Bone marrow smear. 250 by 250 pixels:
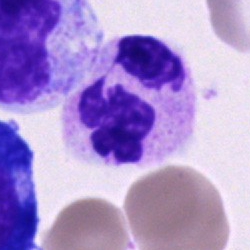The cell shown is a segmented neutrophil.